Peripheral blood film:
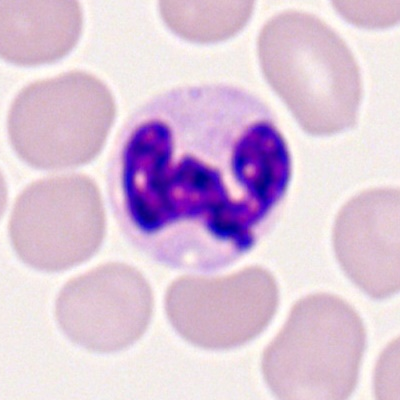Specimen: peripheral blood film.
Classification: polymorphonuclear neutrophil.